Bone marrow aspirate smear: 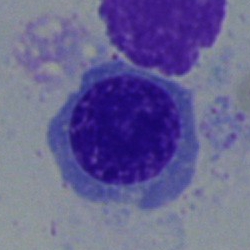This is a normoblast.